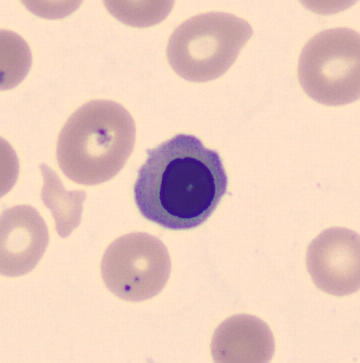
Normoblast.
Acquisition: May Grünwald-Giemsa stain · peripheral blood smear · cropped around one cell.